Bone marrow smear.
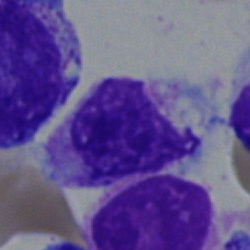
Cell type = myelocyte.